Bone marrow smear — 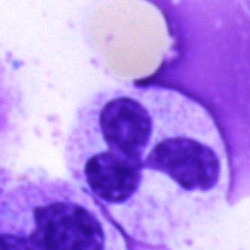 The cell shown is a segmented neutrophil.